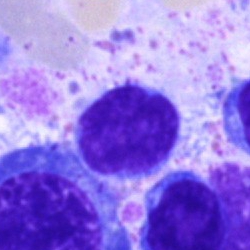 The classification is lymphocyte.